Bone marrow aspirate smear: 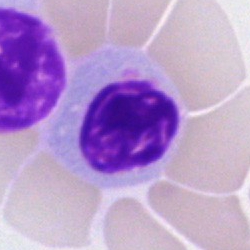 Morphology consistent with a normoblast.